Pappenheim-stained; bone marrow aspirate smear: 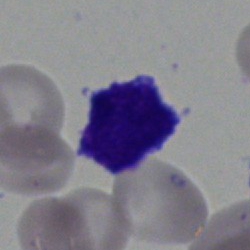Morphology consistent with a lymphocyte.